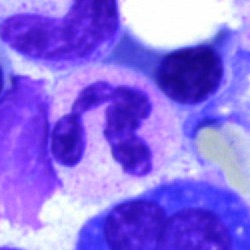
Morphological class: polymorphonuclear neutrophil.